Bone marrow smear
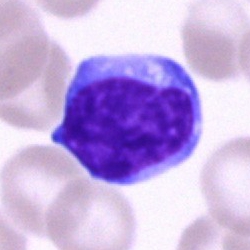Q: Identify the cell.
A: Lymphocyte.